Bone marrow aspirate smear:
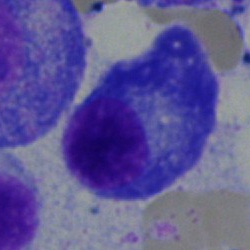
The classification is plasma cell.